Peripheral blood film.
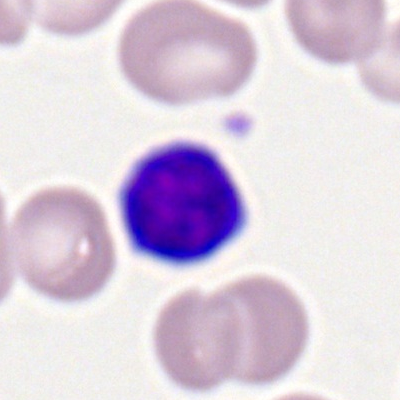Lymphocyte.